Bone marrow smear; MGG-stained.
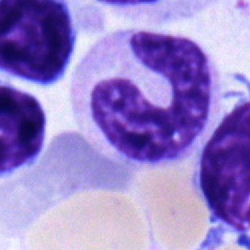 Morphology consistent with a neutrophil (band).